Cropped around one cell; image size 250×250; bone marrow smear:
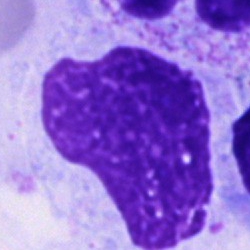
Q: What is shown here?
A: Unidentifiable cell.